Bone marrow smear
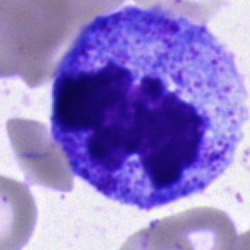

Cell type: progranulocyte.